Bone marrow aspirate smear · MGG-stained.
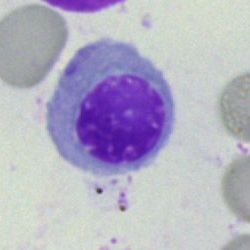

Q: What type of cell is this?
A: It is an erythroblast.